Bone marrow smear.
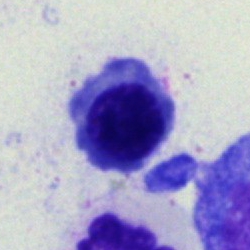 Cell = erythroblast.